Bone marrow aspirate smear:
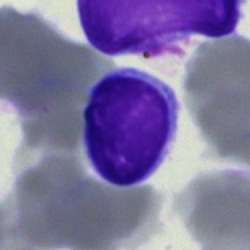
A lymphocyte.